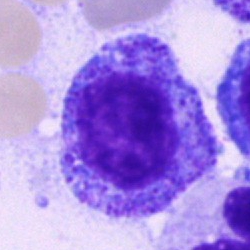
Morphological class = progranulocyte.